Bone marrow aspirate smear
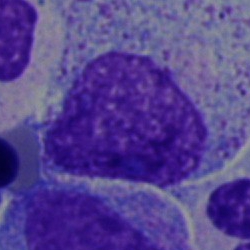 Q: What type of cell is this?
A: This is a myelocyte.